Bone marrow aspirate smear: 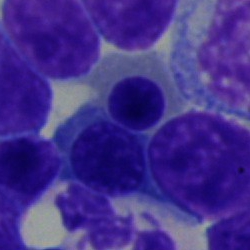Q: Which cell type is shown here?
A: An erythroblast.